Bone marrow aspirate smear
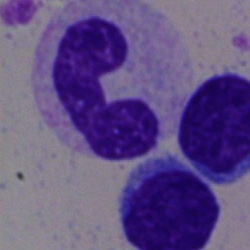Q: What is shown here?
A: Stab cell.